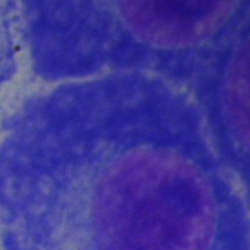Q: What cell is this?
A: A plasmacyte.